Bone marrow smear
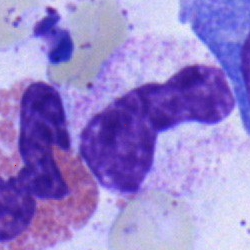 Cell type — band neutrophil.